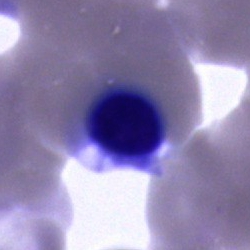
Classification = normoblast.